Bone marrow smear.
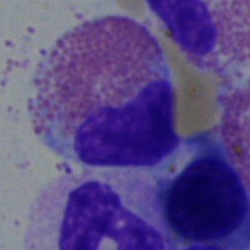

Q: What cell is this?
A: Eosinophil.